Bone marrow aspirate smear — 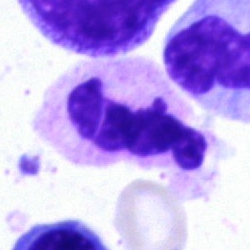
Segmented neutrophil.